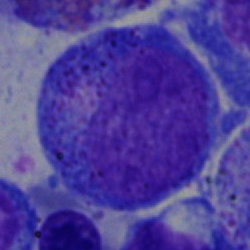
Specimen: bone marrow smear.
Cell: progranulocyte.